CellaVision DM96 digital cell image; 360 by 363 pixels; peripheral blood smear.
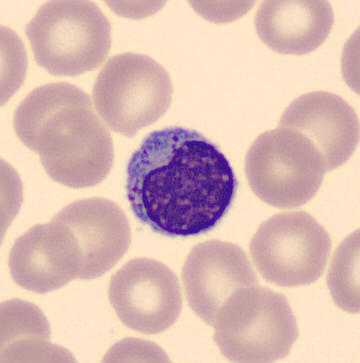 Specimen: peripheral blood film.
Classification: lymphocyte.